Brightfield, 100× oil-immersion objective; peripheral blood film:
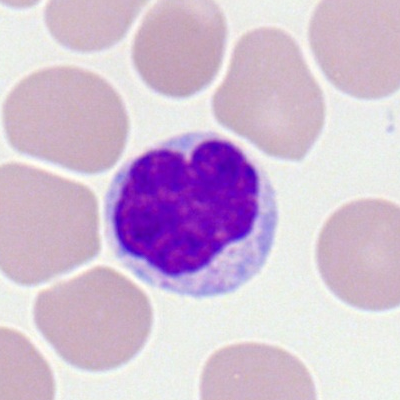Q: Which cell type is shown here?
A: It is a lymphocyte.